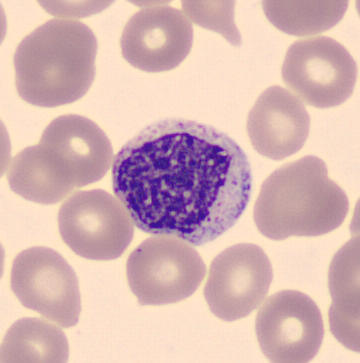
The cell shown is a myelocyte.

Cropped around one cell. Peripheral blood film.